Bone marrow aspirate smear — 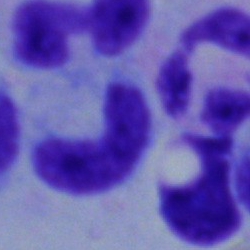 Showing a stab cell.